Bone marrow smear:
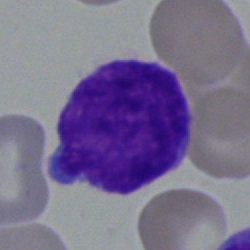

Showing a blast.